Bone marrow aspirate smear
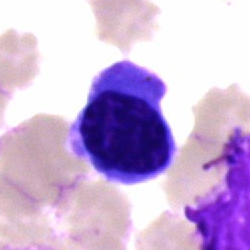Morphological class = lymphocyte.